250 by 250 pixels; bone marrow smear.
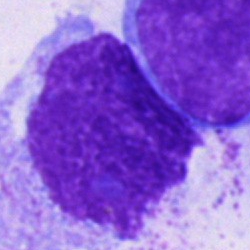An artefact.